Bone marrow smear — 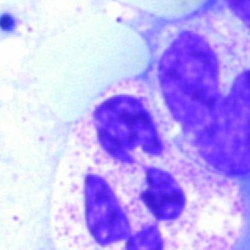
Morphology → polymorphonuclear neutrophil.